Peripheral blood smear; field centered on one cell; image size 400×400
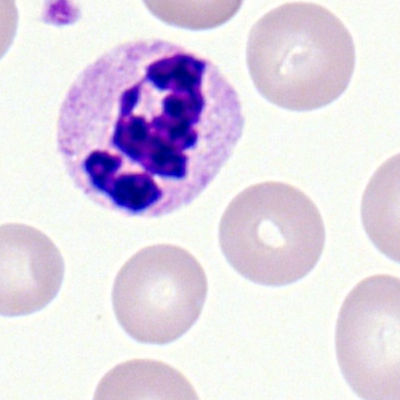 The classification is polymorphonuclear neutrophil.